Bone marrow smear — 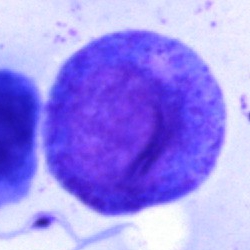

Promyelocyte.